Bone marrow smear.
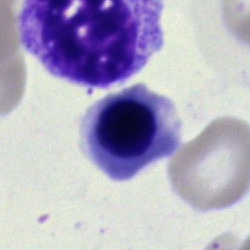This is a normoblast.